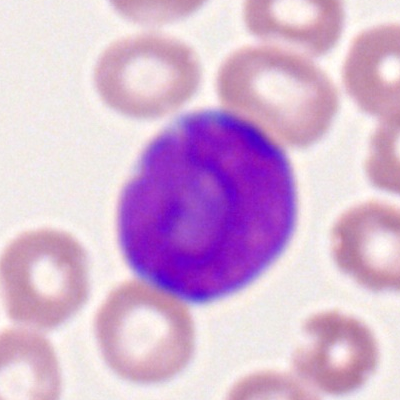Showing a myeloblast.